Bone marrow aspirate smear. 250×250. Pappenheim-stained — 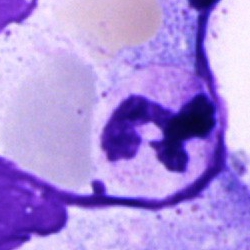
Impression — polymorphonuclear neutrophil.